Cropped around one cell; bone marrow aspirate smear: 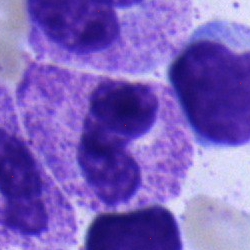

Specimen: bone marrow aspirate smear.
Cell type: band-form neutrophil.
Lineage: myeloid.